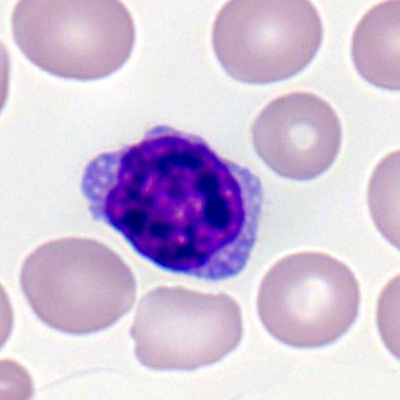
Showing a lymphocyte.